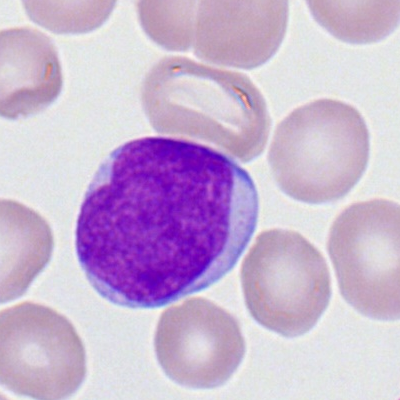 The cell shown is a myeloblast.